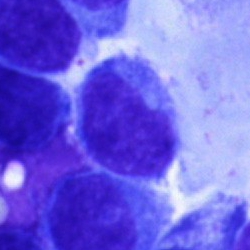Specimen: bone marrow smear.
Classification: lymphocyte.
Lineage: lymphoid.